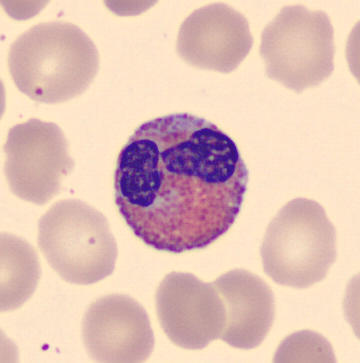

360×363; peripheral blood film; MGG-stained.

Q: Which cell type is shown here?
A: Eosinophilic granulocyte.